Bone marrow aspirate smear: 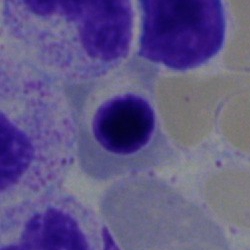

Cell = erythroblast.